250×250 px; bone marrow smear:
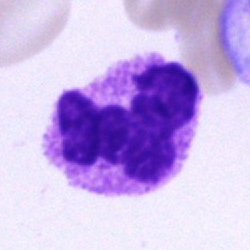 Morphological class: polymorphonuclear neutrophil.